Peripheral blood smear. Cell of interest centered in the field: 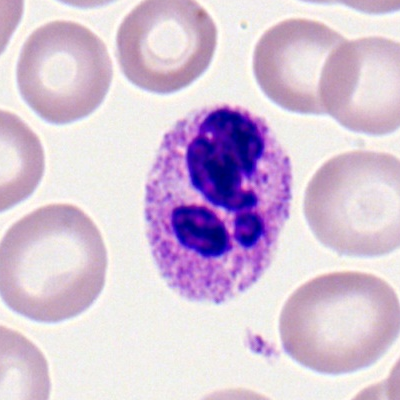Impression → eosinophil.